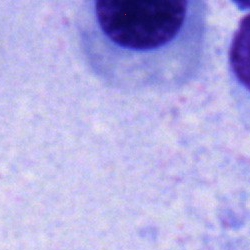Normoblast.